Peripheral blood film · brightfield, 100× oil-immersion objective · field centered on one cell: 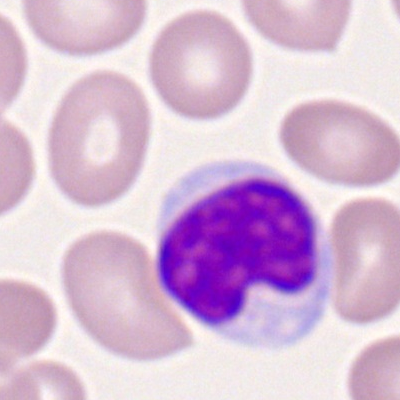 Cell type: lymphocyte.